Cell of interest centered in the field · bone marrow aspirate smear — 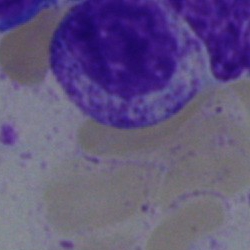

Cell at the center identified as a myelocyte.